Bone marrow smear; image size 250×250; brightfield microscopy, 40× oil immersion
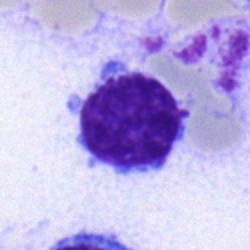 Cell at the center identified as a lymphocyte.